Bone marrow aspirate smear; MGG-stained; image size 250×250.
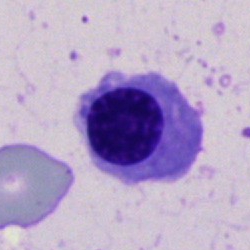 Impression — normoblast.